Bone marrow aspirate smear — 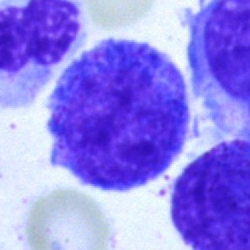

Morphology — blast cell.